Bone marrow smear
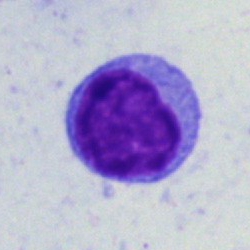The morphological class is lymphocyte.